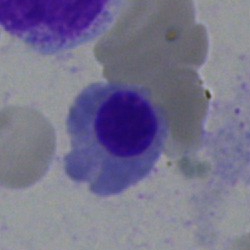

Q: What is shown here?
A: This is an erythroblast.